Bone marrow smear; 250×250; May-Grünwald-Giemsa stain: 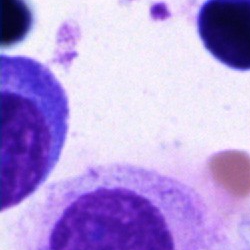Specimen: bone marrow smear.
Cell: artifact.